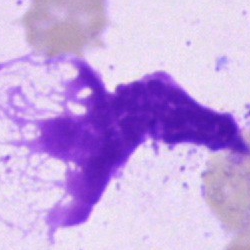

Bone marrow aspirate smear, cell at the center — artifact.